Bone marrow smear:
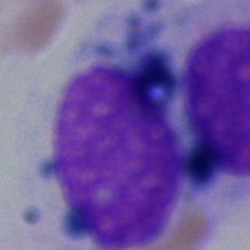

Cell type — artefact.